Bone marrow aspirate smear; 250×250 px — 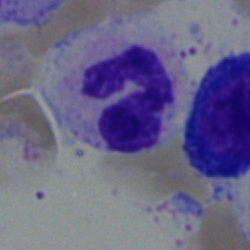 Specimen: bone marrow aspirate smear.
Classification: segmented neutrophil.
Lineage: myeloid.